Single-cell crop. Bone marrow aspirate smear: 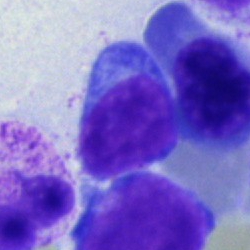
The classification is lymphocyte.